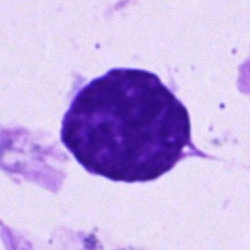

Classification: unidentifiable cell.